Bone marrow smear · 250×250 — 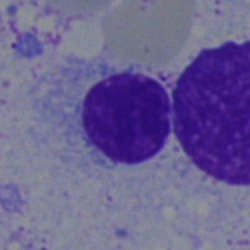
Q: What is shown here?
A: It is an artefact.